Brightfield, 40× oil-immersion objective · bone marrow aspirate smear · May-Grünwald-Giemsa/Pappenheim stain: 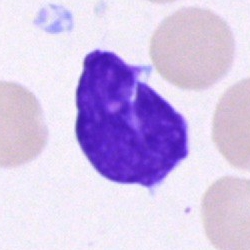
{"cell_type": "unidentifiable cell"}